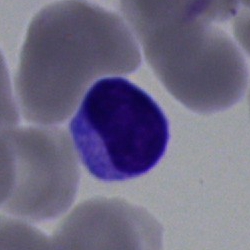

Single-cell crop from a bone marrow smear: lymphocyte.